Bone marrow aspirate smear; cropped around one cell: 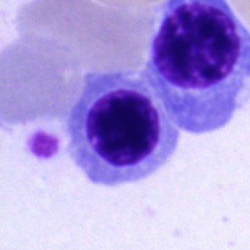Specimen: bone marrow smear.
Cell type: nucleated red blood cell.
Lineage: erythroid.